Bone marrow aspirate smear — 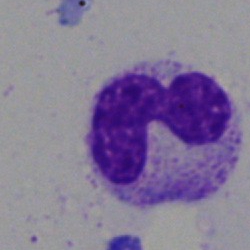Morphology — polymorphonuclear neutrophil.